Bone marrow aspirate smear · cell of interest centered in the field.
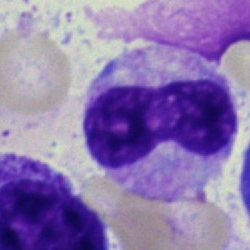
Impression → metamyelocyte.